Imaged on a CellaVision DM96 analyser · peripheral blood film · 360×363 px
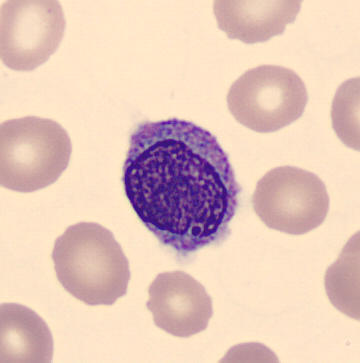 This is a monocyte.